Bone marrow smear. 250 by 250 pixels. Single-cell crop:
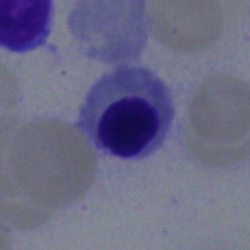 Morphology → nucleated red cell.